Peripheral blood smear:
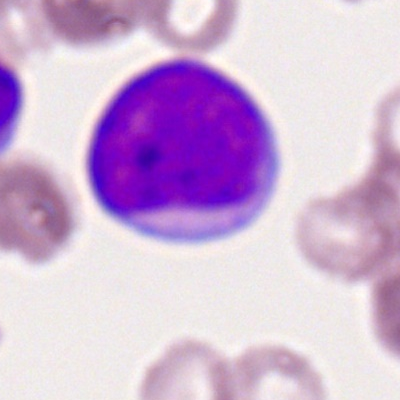
Q: Identify the cell.
A: This is a myeloid blast.